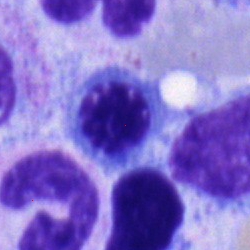
An erythroblast on a bone marrow smear.